Bone marrow smear. May-Grünwald-Giemsa/Pappenheim stain. 40× objective, oil immersion: 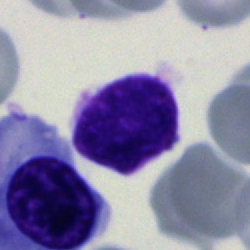A lymphocyte.